Bone marrow aspirate smear — 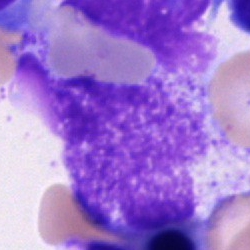Cell = artefact.